Bone marrow aspirate smear — 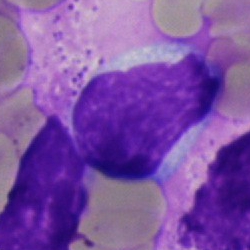
Classification: lymphocyte.